Single-cell crop. Bone marrow smear
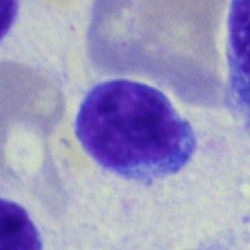 Cell type: lymphocyte.